Bone marrow aspirate smear; Pappenheim-stained: 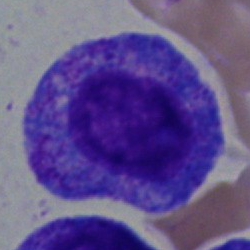
Specimen: bone marrow aspirate smear.
Cell: progranulocyte.
Lineage: myeloid.